Bone marrow smear:
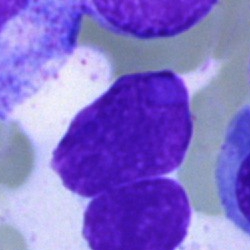 Morphology consistent with an artifact.